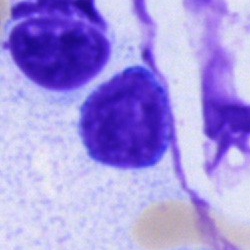Morphology consistent with a lymphocyte.